250×250 px · bone marrow smear — 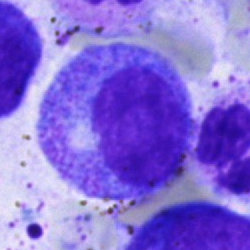
Morphology — progranulocyte.